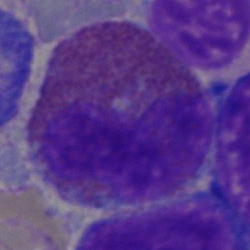Single-cell crop from a bone marrow smear: eosinophil.